Image size 250×250; bone marrow smear — 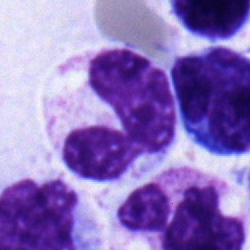Morphology — stab cell.